Bone marrow smear · field centered on one cell.
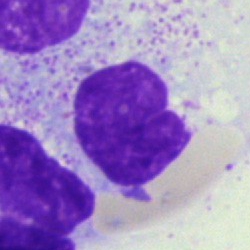
An artifact.